Cell of interest centered in the field · bone marrow smear — 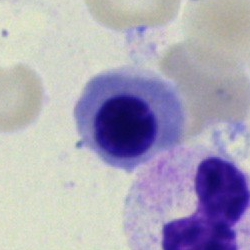

Morphology consistent with a normoblast.